Bone marrow smear · cropped around one cell: 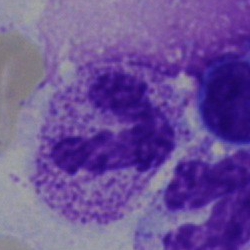 This is a neutrophil (segmented).